Bone marrow smear
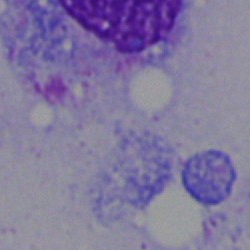Specimen: bone marrow smear.
Cell: artefact.